Peripheral blood smear — 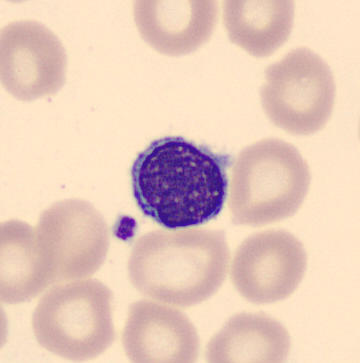
Q: What is this?
A: A lymphocyte.